Bone marrow aspirate smear: 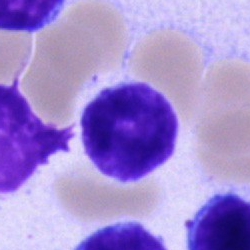 Q: Identify the cell.
A: This is a lymphocyte.